Pappenheim-stained; bone marrow smear; brightfield microscopy, 40× oil immersion:
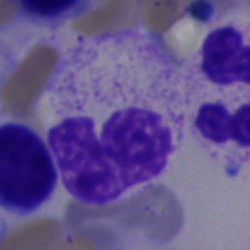
Q: Identify the cell.
A: A neutrophil (segmented).